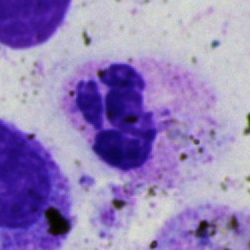Polymorphonuclear neutrophil.